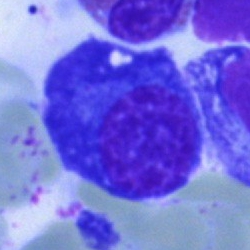 Morphological class: plasma cell.